Bone marrow smear · 40× objective, oil immersion · May-Grünwald-Giemsa/Pappenheim stain
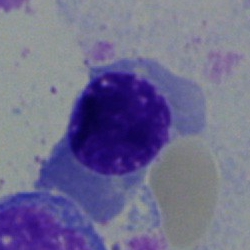 Specimen: bone marrow aspirate smear.
Classification: nucleated red cell.